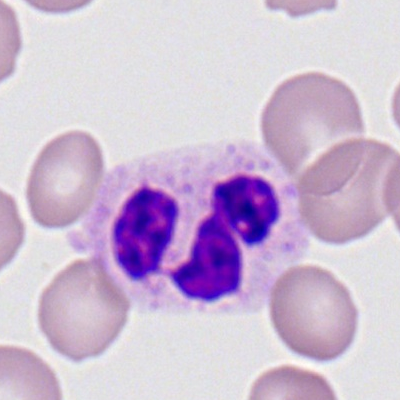 The cell is neutrophil (segmented).